Pappenheim-stained; bone marrow aspirate smear: 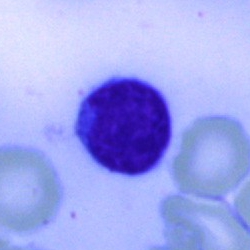Lymphocyte.